250×250 px. Bone marrow aspirate smear. Brightfield, 40× oil-immersion objective:
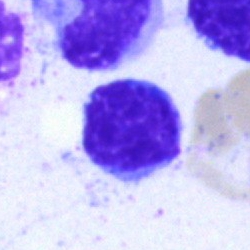

The cell shown is a lymphocyte.